Brightfield microscopy, 40× oil immersion. Bone marrow aspirate smear.
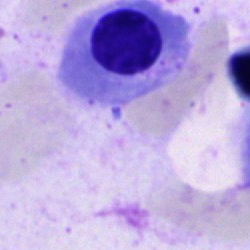Morphology consistent with a nucleated red blood cell.